Bone marrow smear — 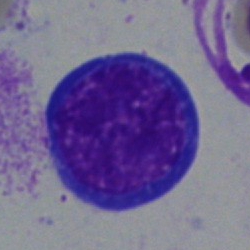 Morphology — nucleated red blood cell.